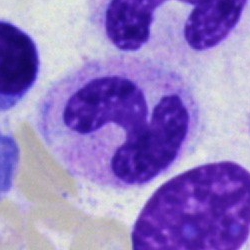Q: Identify the cell.
A: Polymorphonuclear neutrophil.